May-Grünwald-Giemsa/Pappenheim stain · bone marrow aspirate smear: 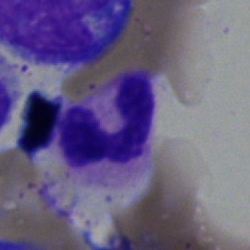A segmented neutrophil.